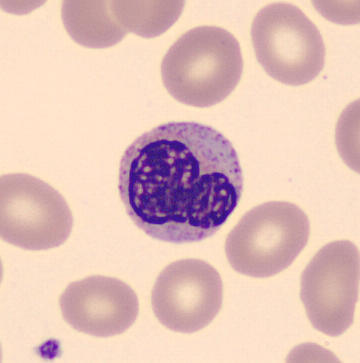

{"cell_type": "metamyelocyte"}

Single-cell crop; peripheral blood film.